Bone marrow smear. Field centered on one cell.
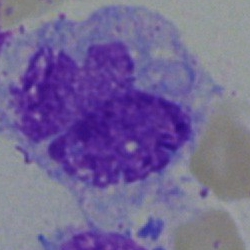Specimen: bone marrow smear.
Cell type: monocyte.
Lineage: myeloid.